Bone marrow aspirate smear; single-cell crop: 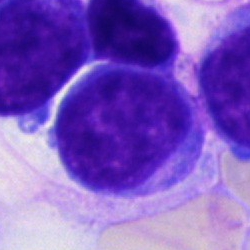

Cell type = blast cell.